Cell of interest centered in the field. Bone marrow aspirate smear
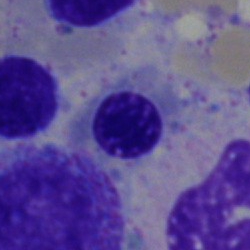
The cell type is erythroblast.